Bone marrow smear: 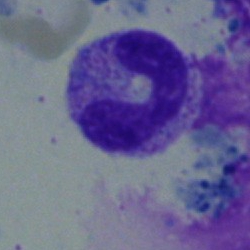
A stab cell.